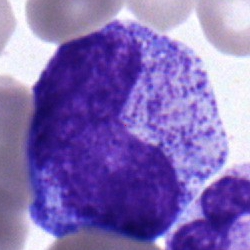Q: Which cell type is shown here?
A: Metamyelocyte.